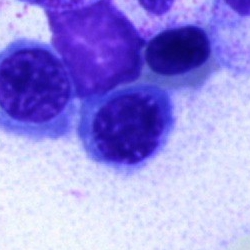 Bone marrow smear showing a normoblast.